250×250 px · bone marrow smear — 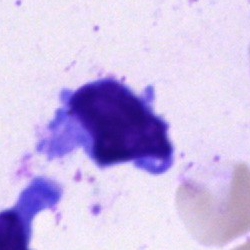
Q: What type of cell is this?
A: It is a lymphocyte.